Bone marrow aspirate smear:
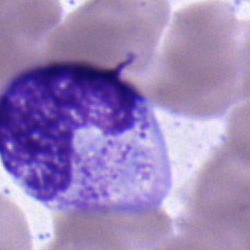
Q: Which cell type is shown here?
A: A polymorphonuclear neutrophil.